Bone marrow aspirate smear: 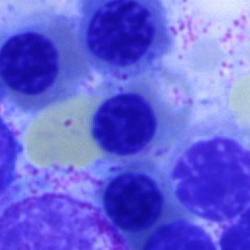
Specimen: bone marrow aspirate smear.
Morphological class: erythroblast.
Lineage: erythroid.